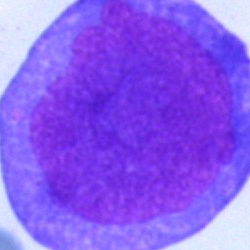
Specimen: bone marrow smear.
Morphological class: blast cell.